MGG-stained · bone marrow smear — 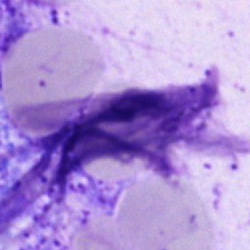
Q: What is shown here?
A: It is an artefact.